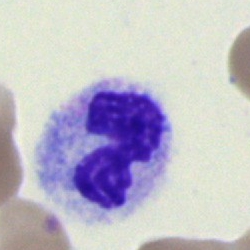
Cell — neutrophil (segmented).